Bone marrow smear: 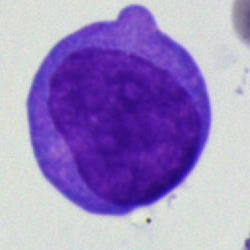
A blast cell.